40× oil immersion. MGG-stained. Bone marrow smear: 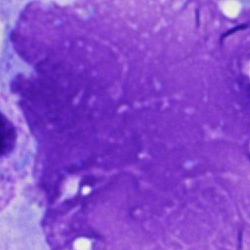 {"cell_type": "artifact"}